Bone marrow aspirate smear — 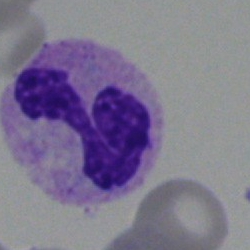 A polymorphonuclear neutrophil.